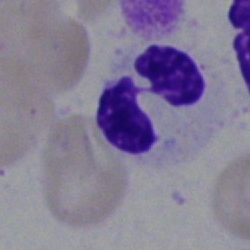 Impression — neutrophil (segmented).